Bone marrow aspirate smear: 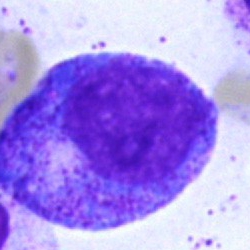
Q: What cell is this?
A: It is a promyelocyte.